Bone marrow aspirate smear
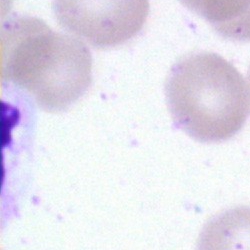 Cell at the center identified as an artifact.